Bone marrow smear · 40× oil immersion — 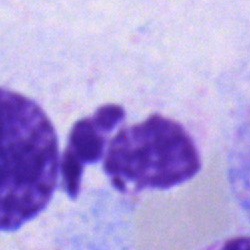
Specimen: bone marrow smear.
Morphological class: neutrophil (segmented).
Lineage: myeloid.